Bone marrow smear; 250 by 250 pixels; cell of interest centered in the field: 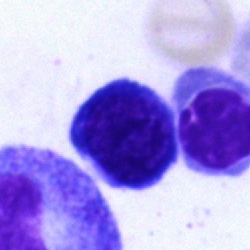 Impression → lymphocyte.